Bone marrow aspirate smear — 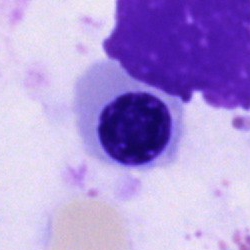Q: What is the morphological classification of this cell?
A: This is a nucleated red cell.